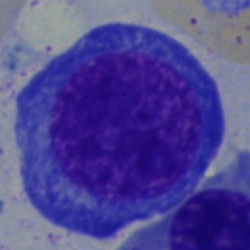

Morphological class — proerythroblast.